Peripheral blood smear
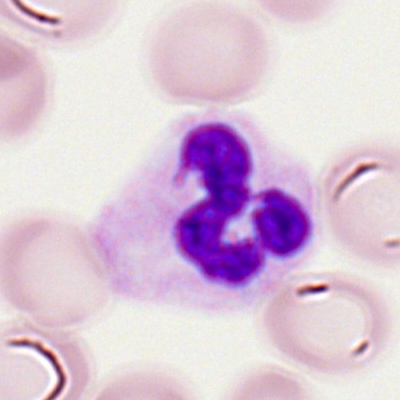Cell — neutrophil (segmented).